Peripheral blood smear — 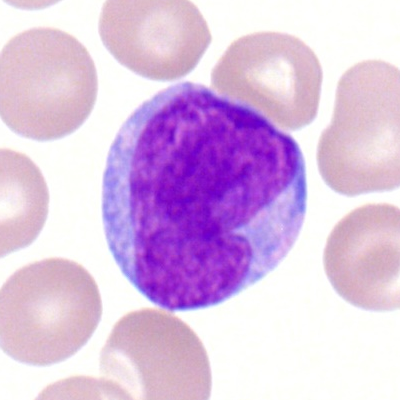
Cell at the center identified as a myeloblast.